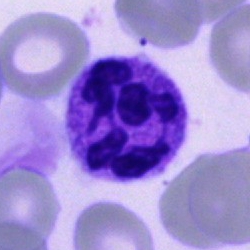 Q: Identify the cell.
A: This is a neutrophil (segmented).